Bone marrow aspirate smear:
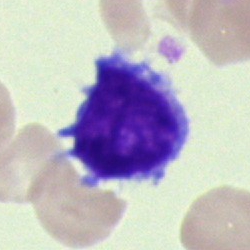

The cell shown is a lymphocyte.